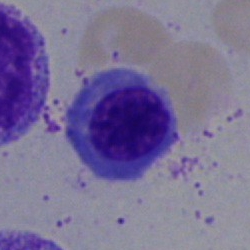 Erythroblast.